Bone marrow smear — 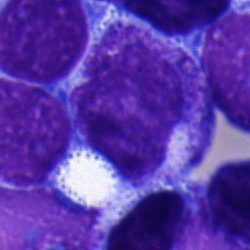

Cell at the center identified as a myelocyte.